Peripheral blood smear; cell of interest centered in the field — 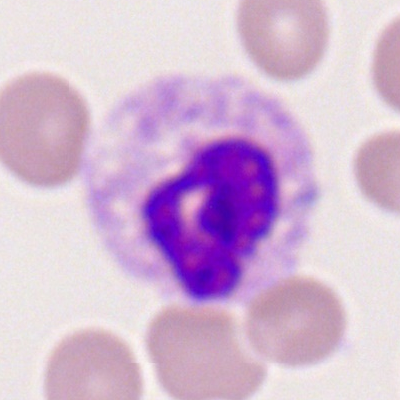
Neutrophil (segmented).